Bone marrow aspirate smear.
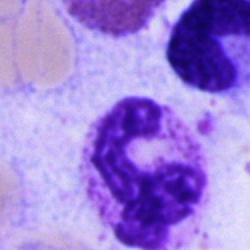{"cell_type": "polymorphonuclear neutrophil", "lineage": "myeloid"}